Peripheral blood smear; M8 digital microscope (Precipoint), 100× oil immersion; cell of interest centered in the field
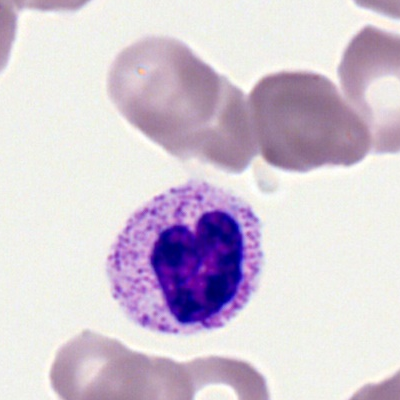 Classification: polymorphonuclear neutrophil.